Bone marrow aspirate smear; 40× oil immersion; 250 by 250 pixels:
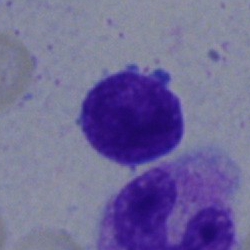
{"cell_type": "lymphocyte"}